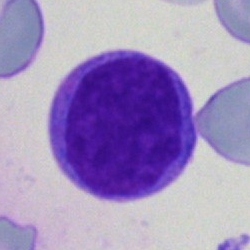 Morphology → blast.